Bone marrow smear · May-Grünwald-Giemsa stain:
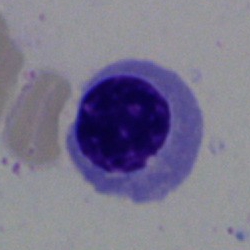Q: Identify the cell.
A: This is a normoblast.